Bone marrow smear; May-Grünwald-Giemsa/Pappenheim stain: 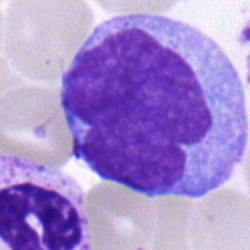

{"cell_type": "monocyte"}